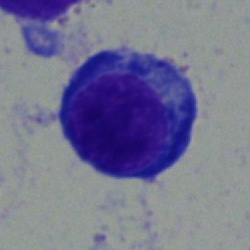Morphology — proerythroblast.